Cell of interest centered in the field. Bone marrow aspirate smear. 40× oil immersion: 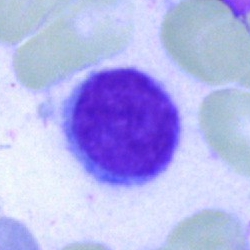

Morphological class — lymphocyte.